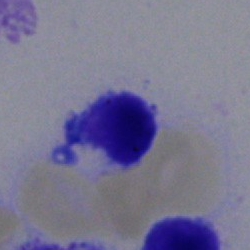 Morphological class — lymphocyte.